Bone marrow smear; brightfield microscopy, 40× oil immersion — 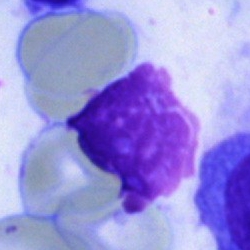 Showing an artefact.